Bone marrow smear: 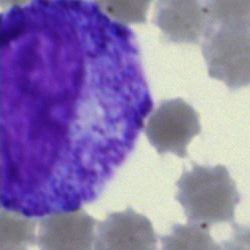This is a progranulocyte.